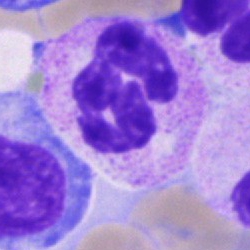Specimen: bone marrow smear.
Cell: segmented neutrophil.